Bone marrow smear. 40× objective, oil immersion. Field centered on one cell: 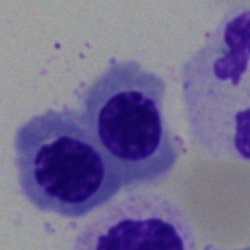 Cell = erythroblast.